Bone marrow smear — 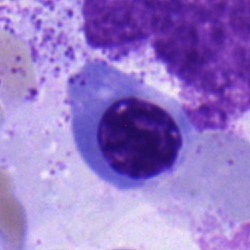Showing a nucleated red blood cell.